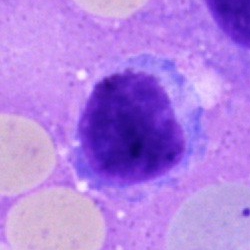
Q: What is shown here?
A: This is a lymphocyte.